Bone marrow aspirate smear · field centered on one cell.
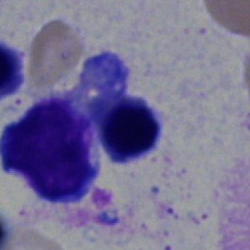

Q: What cell is this?
A: This is a nucleated red blood cell.